Peripheral blood smear:
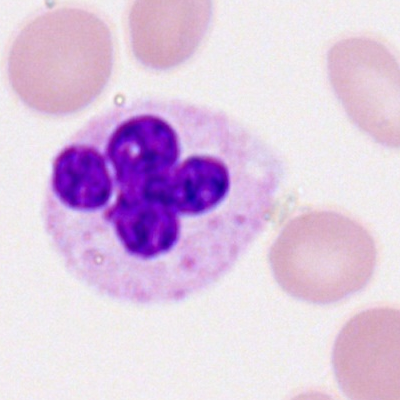Morphological class — neutrophil (segmented).